Brightfield, 40× oil-immersion objective · 250 by 250 pixels · bone marrow smear: 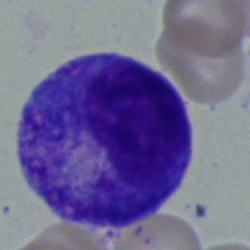

Promyelocyte.